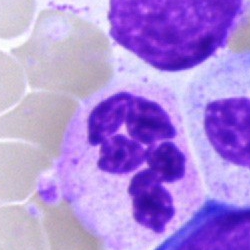 Cell: polymorphonuclear neutrophil.